May-Grünwald-Giemsa/Pappenheim stain; bone marrow smear.
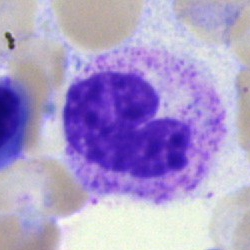
Neutrophil (band).